Bone marrow aspirate smear
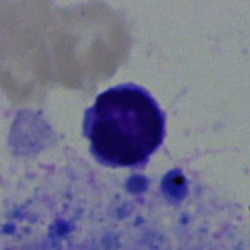A lymphocyte.